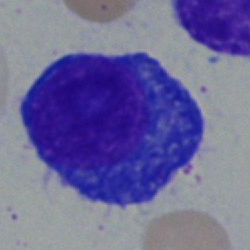Showing a plasmacyte.